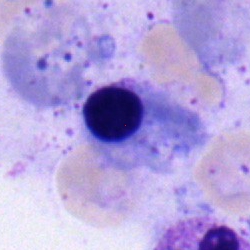 Single-cell crop from a bone marrow smear: normoblast.